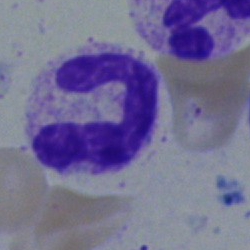Impression → neutrophil (band).